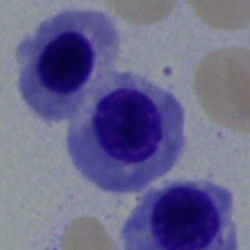 Showing a normoblast.